Bone marrow aspirate smear; cropped around one cell — 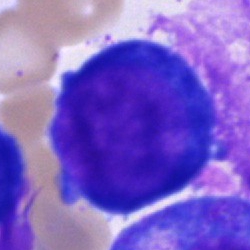 Showing a proerythroblast.